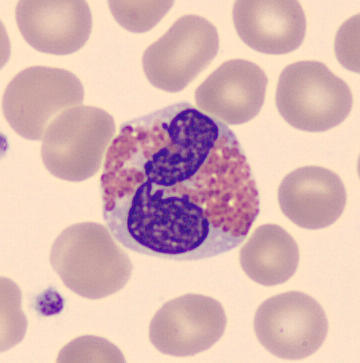 Image: Peripheral blood film; image size 360×363; CellaVision DM96 digital cell image. This is an eosinophilic granulocyte.